Peripheral blood smear; 100× oil immersion, 14.14 px/µm.
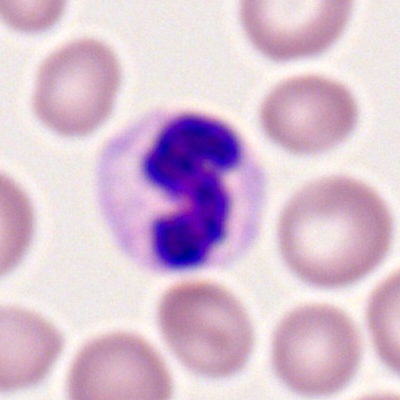Q: Which cell type is shown here?
A: Polymorphonuclear neutrophil.